Bone marrow smear:
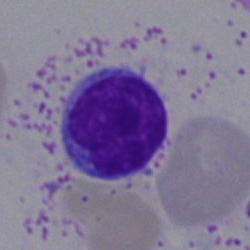
Cell at the center identified as a lymphocyte.